Bone marrow aspirate smear. 250×250:
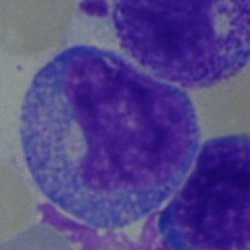
The cell shown is a promyelocyte.